Bone marrow aspirate smear; cell of interest centered in the field
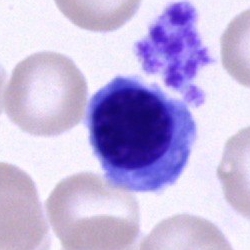 Specimen: bone marrow aspirate smear.
Cell: lymphocyte.
Lineage: lymphoid.